Single-cell crop · 250×250 px · bone marrow aspirate smear
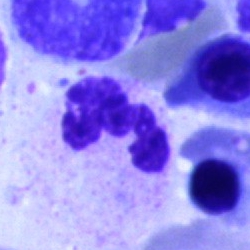

Showing a neutrophil (segmented).